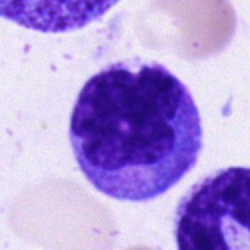
Morphology consistent with a monocyte.